Bone marrow smear
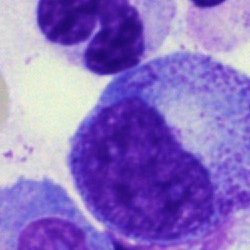Impression — myelocyte.